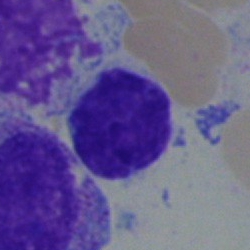 Bone marrow aspirate smear, cell at the center — lymphocyte.